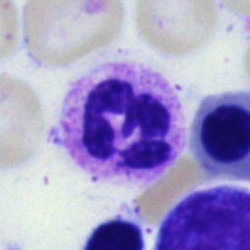
The cell is segmented neutrophil.